May-Grünwald-Giemsa/Pappenheim stain · bone marrow smear: 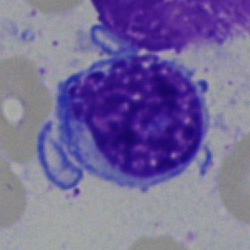Classification = lymphocyte.